250×250 · bone marrow aspirate smear.
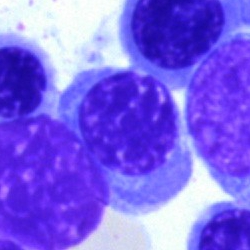
Q: Which cell type is shown here?
A: This is a nucleated red cell.